Pappenheim-stained; bone marrow aspirate smear; cropped around one cell: 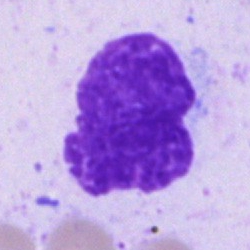 Cell at the center identified as an artifact.